Bone marrow aspirate smear.
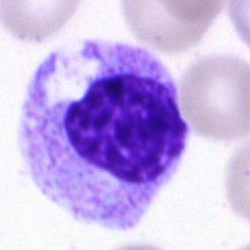The cell type is myelocyte.